Cell of interest centered in the field · bone marrow smear.
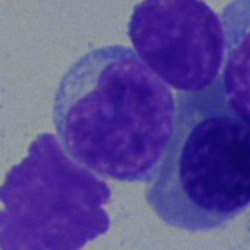 Cell at the center identified as a lymphocyte.